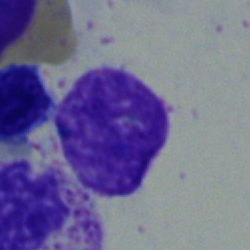
Showing an artefact.